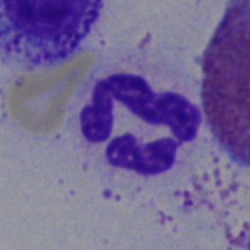Showing a polymorphonuclear neutrophil.